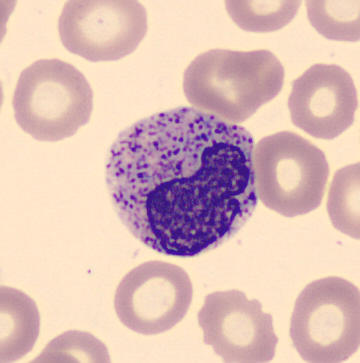Peripheral blood film. Image size 360×363. Automated cell imaging (CellaVision DM96).

A metamyelocyte.